Bone marrow smear — 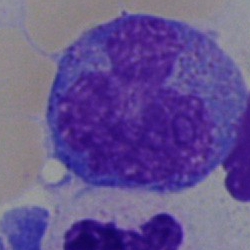A monocyte.